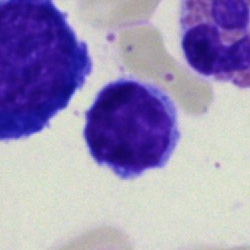 This is a lymphocyte.